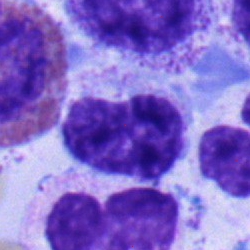
Q: What type of cell is this?
A: This is a metamyelocyte.